Bone marrow smear; 250 by 250 pixels: 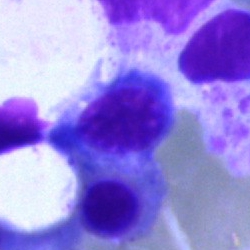

The cell shown is an erythroblast.